Bone marrow smear: 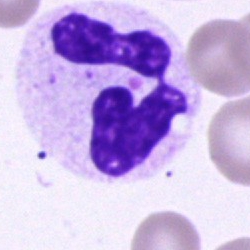

Showing a polymorphonuclear neutrophil.